Brightfield, 40× oil-immersion objective · bone marrow smear.
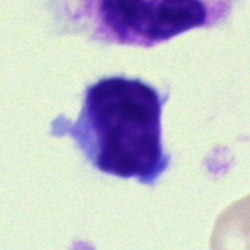Cell type = lymphocyte.